250 by 250 pixels; bone marrow smear; May-Grünwald-Giemsa stain:
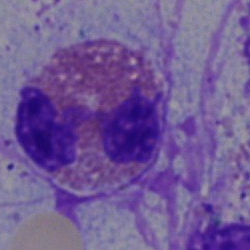
Q: What cell is this?
A: It is an eosinophilic granulocyte.